Bone marrow aspirate smear: 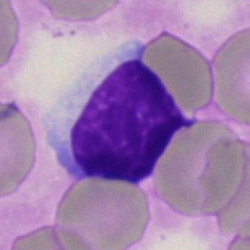
Q: What cell is this?
A: Lymphocyte.